Brightfield microscopy, 40× oil immersion; cell of interest centered in the field; bone marrow smear
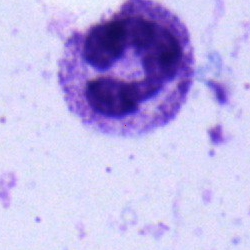
{"cell_type": "segmented neutrophil", "lineage": "myeloid"}